Peripheral blood film.
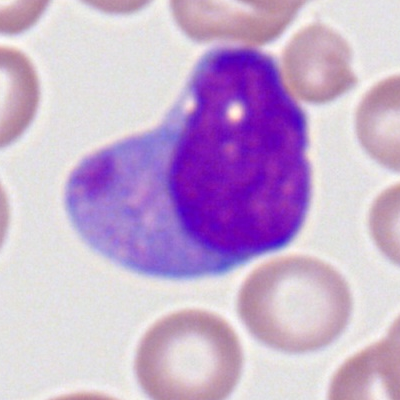A monocyte.